Bone marrow smear; brightfield microscopy, 40× oil immersion: 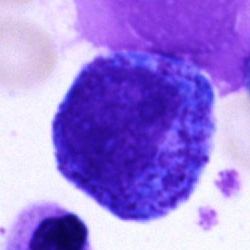

Specimen: bone marrow smear.
Cell: progranulocyte.
Lineage: myeloid.